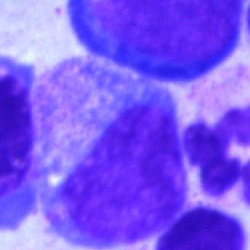
Showing a promyelocyte.